Bone marrow smear.
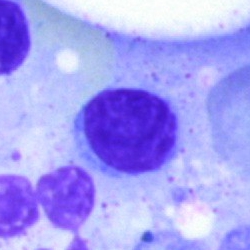 This is a lymphocyte.